Bone marrow aspirate smear
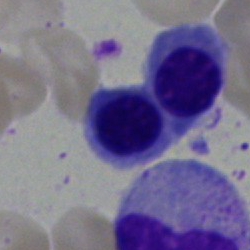

Q: What is the morphological classification of this cell?
A: It is an erythroblast.